Bone marrow aspirate smear
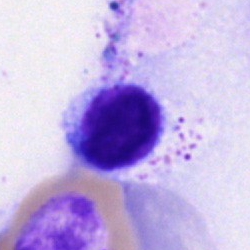
Cell at the center identified as a lymphocyte.